Bone marrow aspirate smear.
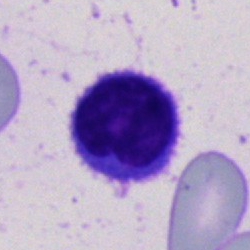
Q: What cell is this?
A: A lymphocyte.